Bone marrow aspirate smear
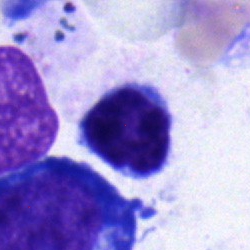
Specimen: bone marrow smear.
Morphological class: lymphocyte.